Pappenheim-stained. Bone marrow aspirate smear — 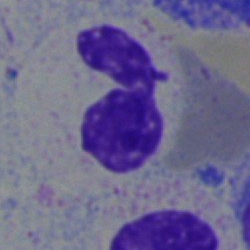
Morphology consistent with a segmented neutrophil.